Bone marrow smear — 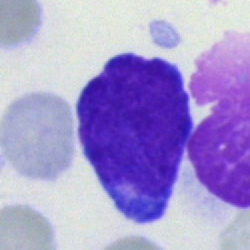 Morphology — blast.